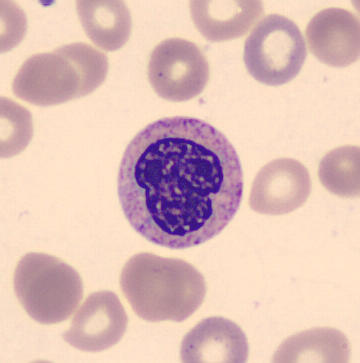

Morphology → metamyelocyte.